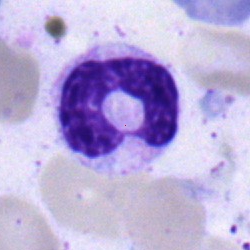 Cell at the center identified as a polymorphonuclear neutrophil.